Bone marrow aspirate smear; single-cell crop: 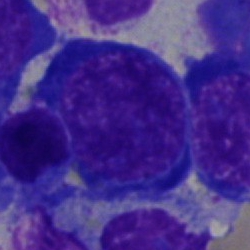 The cell is nucleated red cell.